May-Grünwald-Giemsa/Pappenheim stain · bone marrow aspirate smear — 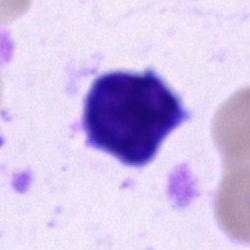Lymphocyte.